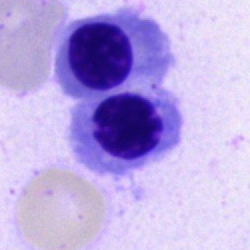 Q: What cell is this?
A: This is a nucleated red blood cell.